May-Grünwald-Giemsa/Pappenheim stain. Bone marrow aspirate smear. Cropped around one cell:
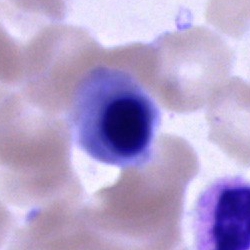Impression → nucleated red cell.